Bone marrow smear; 40× objective, oil immersion; 250×250.
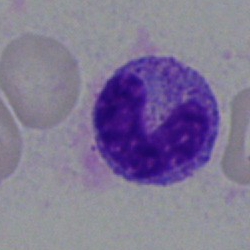

Morphological class: stab cell.